Bone marrow aspirate smear — 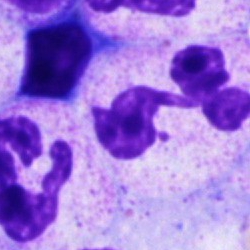
Showing a neutrophil (segmented).